Bone marrow aspirate smear. Pappenheim-stained — 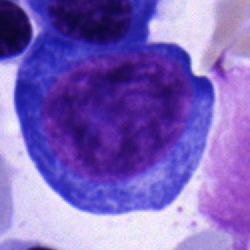 Showing a nucleated red blood cell.